Bone marrow smear. MGG-stained: 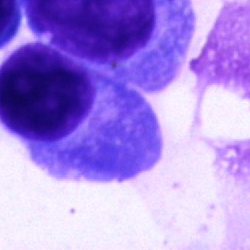Impression — plasma cell.